Bone marrow aspirate smear. Brightfield, 40× oil-immersion objective — 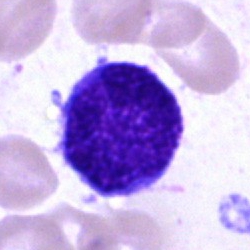 Classification: blast cell.